250 by 250 pixels; bone marrow aspirate smear; May-Grünwald-Giemsa stain.
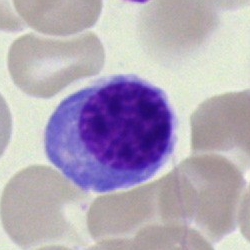
Specimen: bone marrow smear.
Cell type: normoblast.